Single-cell crop; bone marrow aspirate smear:
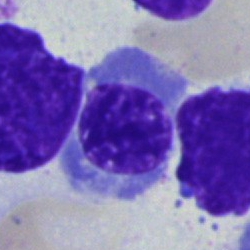
Showing an erythroblast.